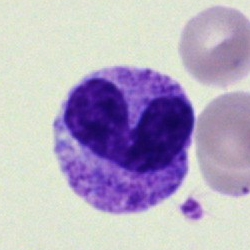 Cell at the center identified as a band neutrophil.